Peripheral blood film: 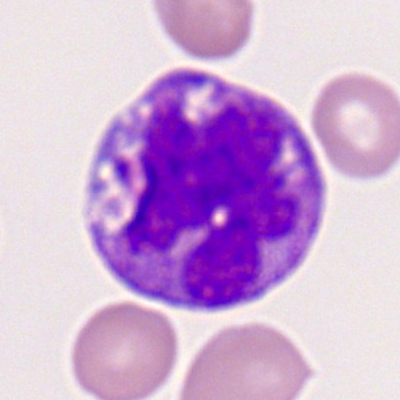

Cell type: monocyte.